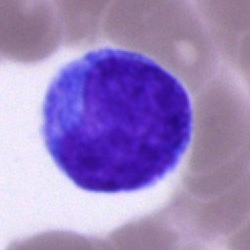Cell at the center identified as a blast.